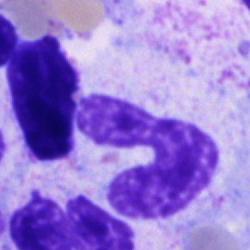 Specimen: bone marrow aspirate smear.
Classification: band neutrophil.
Lineage: myeloid.